Bone marrow aspirate smear.
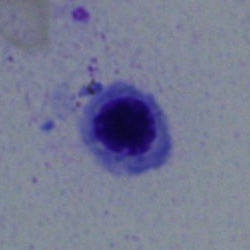

Classification — erythroblast.